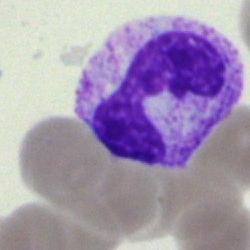 Specimen: bone marrow smear.
Cell: polymorphonuclear neutrophil.
Lineage: myeloid.